Bone marrow smear
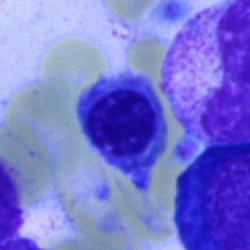

The cell type is erythroblast.